40× oil immersion; bone marrow aspirate smear — 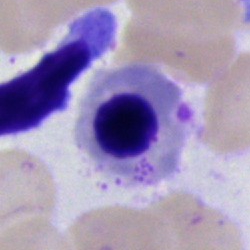 {"cell_type": "nucleated red blood cell", "lineage": "erythroid"}